250×250 px · brightfield microscopy, 40× oil immersion · bone marrow smear: 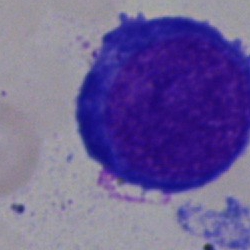Q: What cell is this?
A: Proerythroblast.